Bone marrow aspirate smear
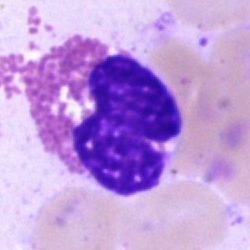 Morphology → eosinophilic granulocyte.